Bone marrow aspirate smear — 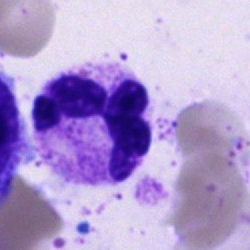Morphology → neutrophil (segmented).